Bone marrow smear:
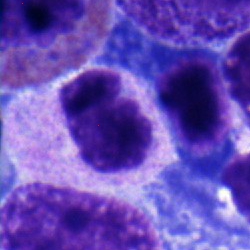

The cell is neutrophil (segmented).